40× oil immersion. Bone marrow aspirate smear. MGG-stained: 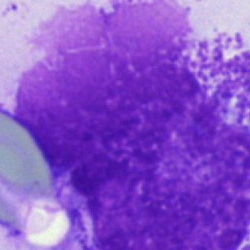
{"cell_type": "artefact"}